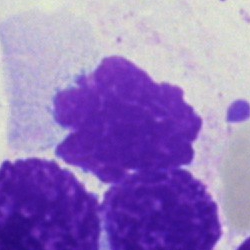Q: What is shown here?
A: Artifact.